MGG-stained · bone marrow aspirate smear: 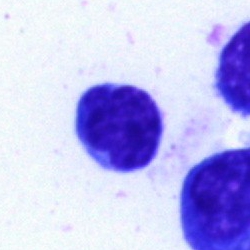Specimen: bone marrow smear.
Classification: lymphocyte.
Lineage: lymphoid.